Bone marrow smear. Field centered on one cell — 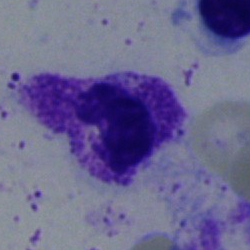
Q: Which cell type is shown here?
A: Polymorphonuclear neutrophil.